Bone marrow smear.
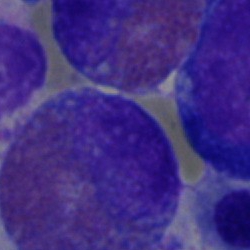Morphology consistent with an eosinophil.